Bone marrow aspirate smear
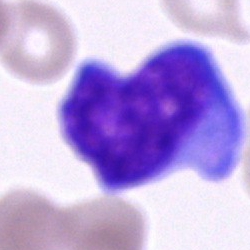
Q: What cell is this?
A: Blast cell.